250 by 250 pixels · bone marrow smear · 40× objective, oil immersion.
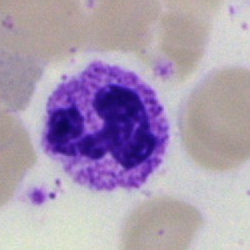

Cell type: polymorphonuclear neutrophil.